Image size 250×250. Bone marrow smear. Brightfield microscopy, 40× oil immersion.
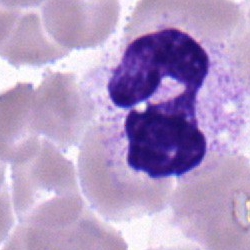

Cell type: polymorphonuclear neutrophil.